Bone marrow aspirate smear.
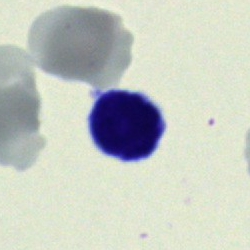
Impression → lymphocyte.